250×250 px · bone marrow smear:
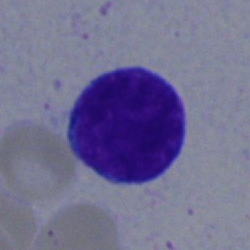Morphology → lymphocyte.